Bone marrow aspirate smear:
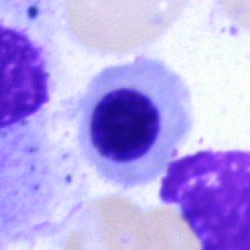

The cell shown is an erythroblast.